May-Grünwald-Giemsa/Pappenheim stain. Bone marrow smear. Brightfield microscopy, 40× oil immersion.
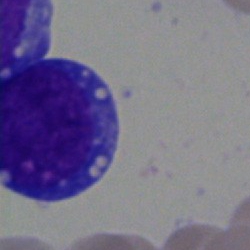

This is a blast.